Bone marrow smear: 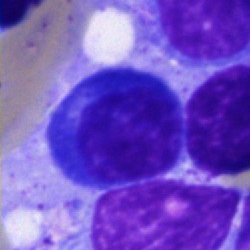
Morphology → erythroblast.